Bone marrow aspirate smear; brightfield, 40× oil-immersion objective; May-Grünwald-Giemsa stain — 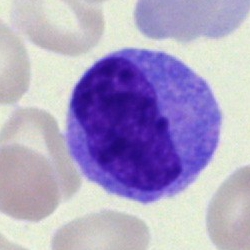
Q: Identify the cell.
A: A monocyte.